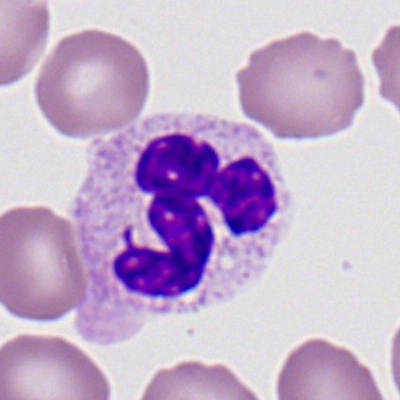 Morphology consistent with a polymorphonuclear neutrophil.